MGG-stained · bone marrow aspirate smear · 250 by 250 pixels
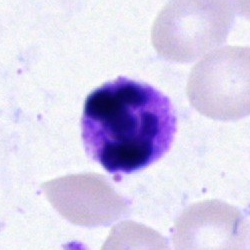
Impression — polymorphonuclear neutrophil.